Bone marrow aspirate smear.
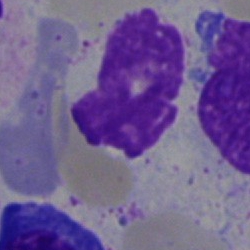Morphology — artifact.